Bone marrow smear
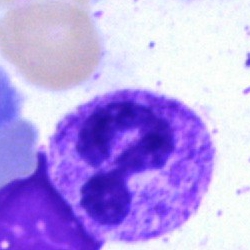
Q: What type of cell is this?
A: Segmented neutrophil.